Bone marrow smear:
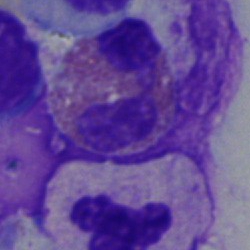
Cell at the center identified as an eosinophil.